Bone marrow smear
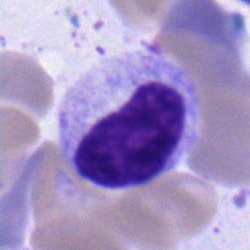This is a metamyelocyte.